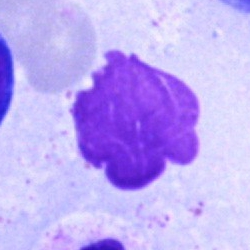 Morphological class: artifact.